Brightfield, 40× oil-immersion objective · bone marrow smear — 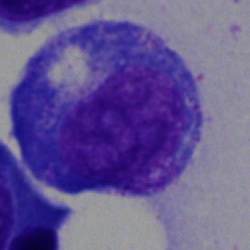

Specimen: bone marrow smear.
Cell type: promyelocyte.